Single-cell crop · peripheral blood film:
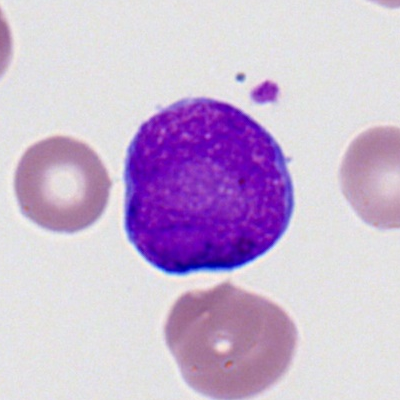Morphology — myeloblast.